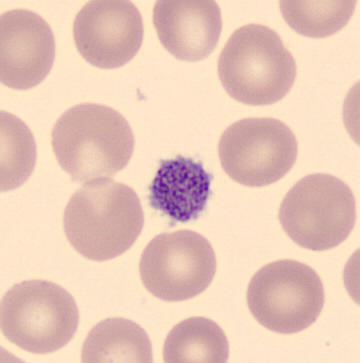 Q: What is shown here?
A: A platelet (thrombocyte). Image: 360×363 · peripheral blood film.